Bone marrow aspirate smear. Image size 250×250: 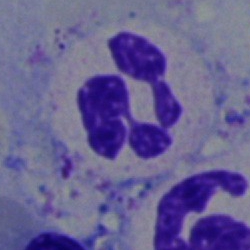Segmented neutrophil.